Bone marrow smear.
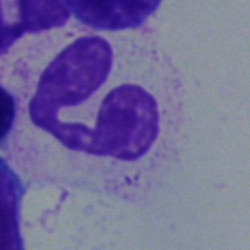Specimen: bone marrow smear.
Morphological class: polymorphonuclear neutrophil.
Lineage: myeloid.